Bone marrow smear — 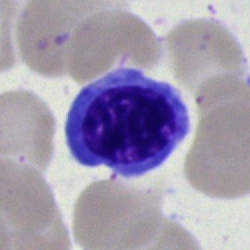
Classification — nucleated red blood cell.